Bone marrow smear: 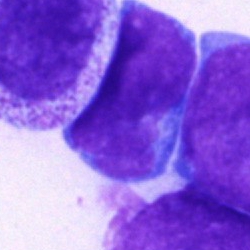

{"cell_type": "blast"}